Image size 250×250. Bone marrow aspirate smear — 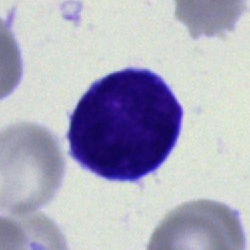 Specimen: bone marrow aspirate smear.
Cell: blast.